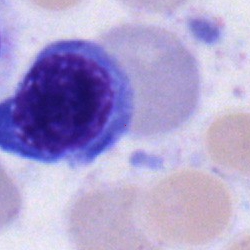 Erythroblast.